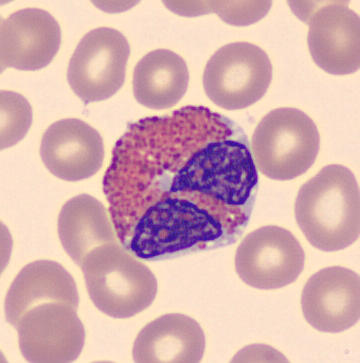Eosinophil.

Peripheral blood smear.